Bone marrow smear — 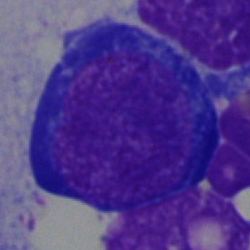 Q: Identify the cell.
A: A pronormoblast.